Bone marrow aspirate smear · 250×250 · field centered on one cell.
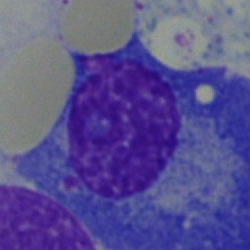
Showing a plasma cell.